May-Grünwald-Giemsa stain. Bone marrow aspirate smear — 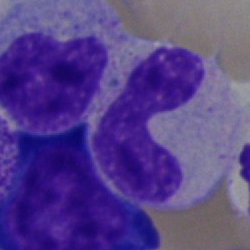{"cell_type": "neutrophil (segmented)", "lineage": "myeloid"}